Bone marrow aspirate smear
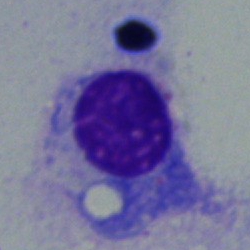Plasma cell.